Bone marrow aspirate smear · May-Grünwald-Giemsa stain:
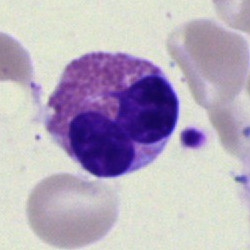
Eosinophil.